Field centered on one cell; bone marrow aspirate smear; brightfield, 40× oil-immersion objective: 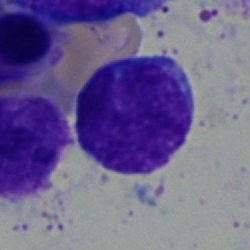
Specimen: bone marrow smear.
Cell type: blast.